Peripheral blood smear: 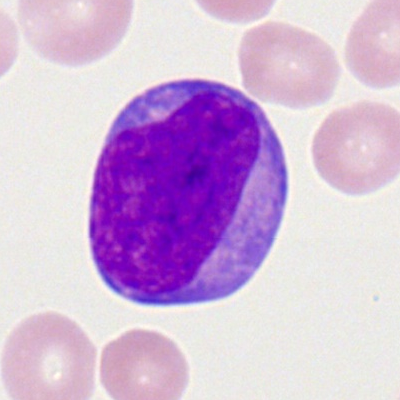
Cell — myeloid blast.